Peripheral blood film: 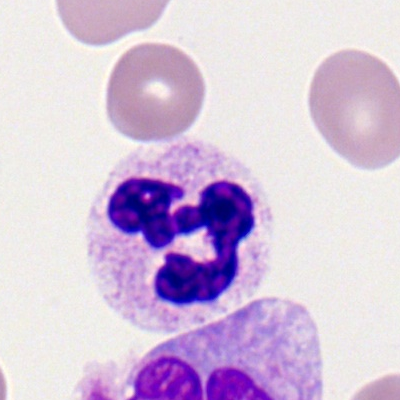Morphology → polymorphonuclear neutrophil.